Bone marrow smear. Pappenheim-stained
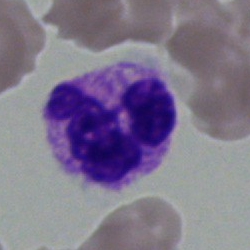
Q: Which cell type is shown here?
A: Segmented neutrophil.